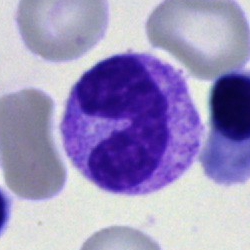

Cell type — segmented neutrophil.